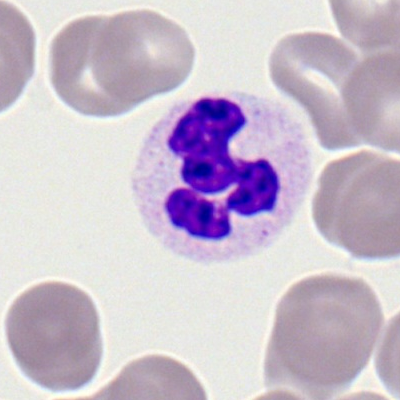 Showing a polymorphonuclear neutrophil.